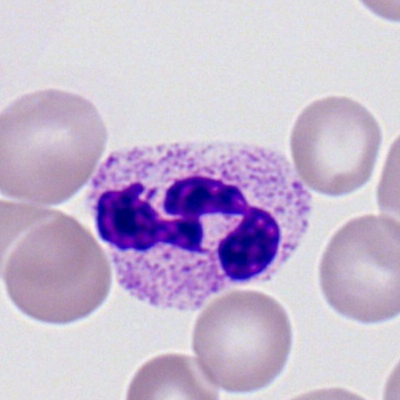
The cell type is neutrophil (segmented).